Peripheral blood smear; MGG stain; image size 360×363.
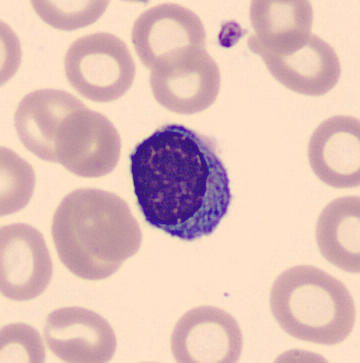
The cell is lymphocyte.